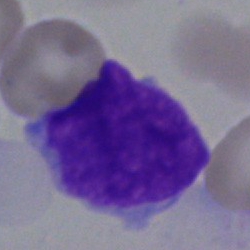

This is a blast cell.